Bone marrow aspirate smear · Pappenheim-stained · 250×250 px
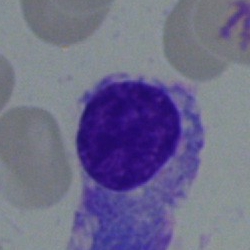
{"cell_type": "plasmacyte", "lineage": "lymphoid"}